May-Grünwald-Giemsa stain. Bone marrow aspirate smear
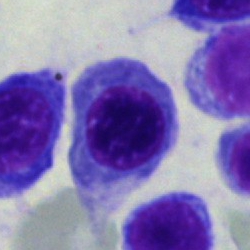 A normoblast.